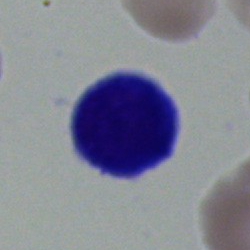 Cell at the center identified as a lymphocyte.